Bone marrow aspirate smear:
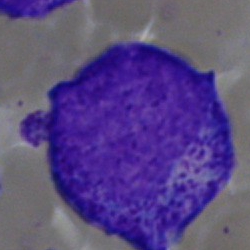 Cell type: promyelocyte.